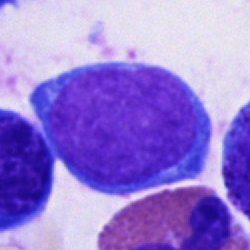
Q: What cell is this?
A: Pronormoblast.